Peripheral blood film. 100× oil immersion.
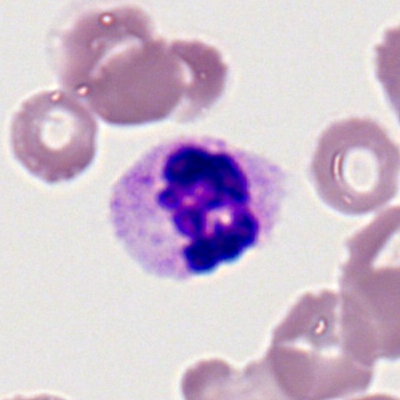
Showing a segmented neutrophil.